Peripheral blood smear.
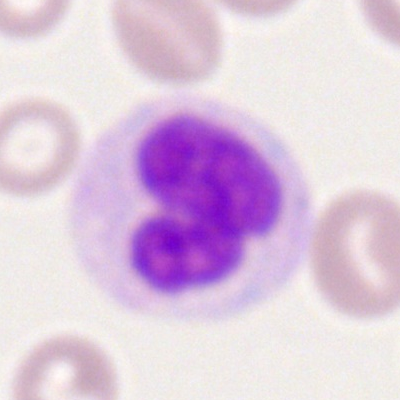 Cell at the center identified as a monocyte.